Cropped around one cell · bone marrow aspirate smear: 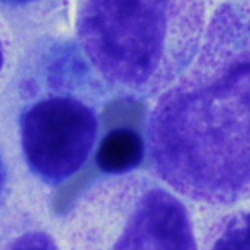

Morphology consistent with a nucleated red blood cell.